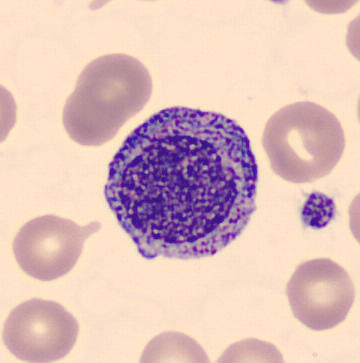
The cell type is progranulocyte.